Bone marrow aspirate smear; Pappenheim-stained: 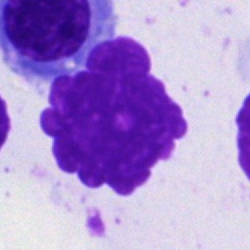

Morphology consistent with an artifact.